Bone marrow smear
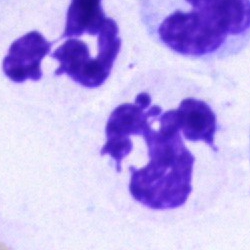

Morphology — neutrophil (segmented).